Pappenheim-stained. Bone marrow smear:
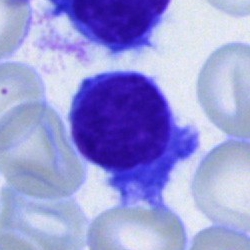 Cell at the center identified as a lymphocyte.